Field centered on one cell. Bone marrow aspirate smear. Pappenheim-stained
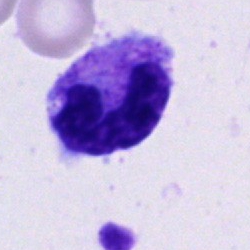

Morphological class = polymorphonuclear neutrophil.